Bone marrow smear. Brightfield, 40× oil-immersion objective. 250×250 px: 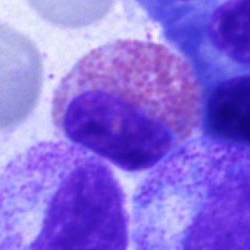Morphology consistent with an eosinophilic granulocyte.